Bone marrow smear — 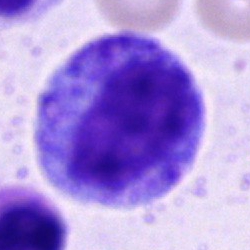{"cell_type": "progranulocyte", "lineage": "myeloid"}